Bone marrow aspirate smear: 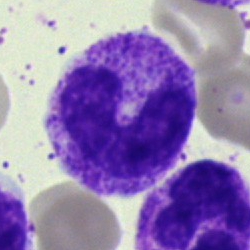 Classification — stab cell.